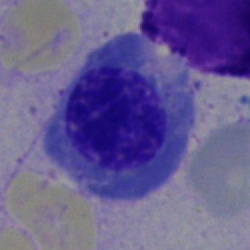

Specimen: bone marrow aspirate smear.
Classification: erythroblast.
Lineage: erythroid.